Bone marrow smear. Single-cell crop. 40× objective, oil immersion.
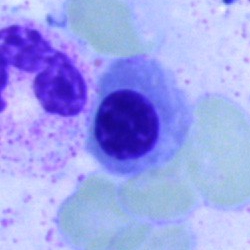 Cell type — normoblast.